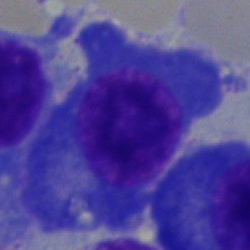
Plasma cell.